Bone marrow aspirate smear. 250×250 — 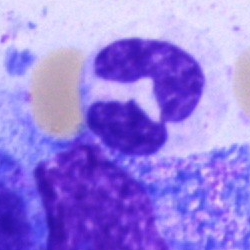Cell = segmented neutrophil.